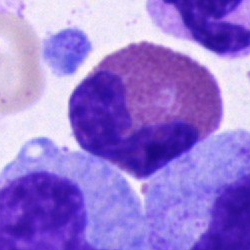

Bone marrow aspirate smear, cell at the center — eosinophil.